Bone marrow smear.
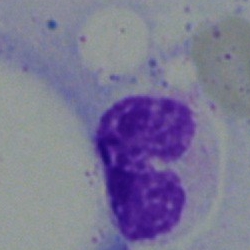

Showing a band-form neutrophil.